Bone marrow smear.
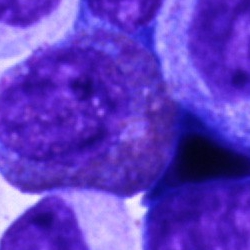

Cell type — eosinophil.